Bone marrow aspirate smear:
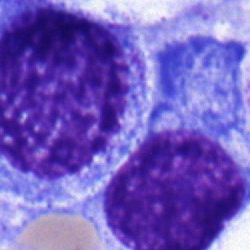
Cell type — progranulocyte.